Bone marrow aspirate smear · 40× objective, oil immersion
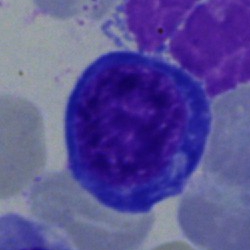
Specimen: bone marrow smear.
Cell type: pronormoblast.